Peripheral blood smear: 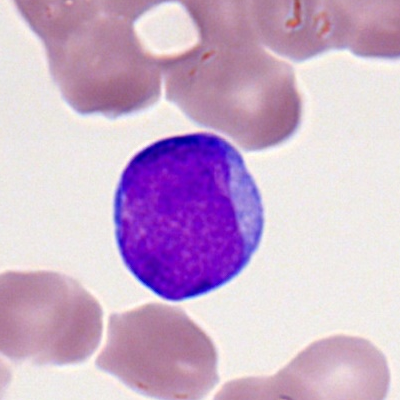 Cell — myeloid blast.